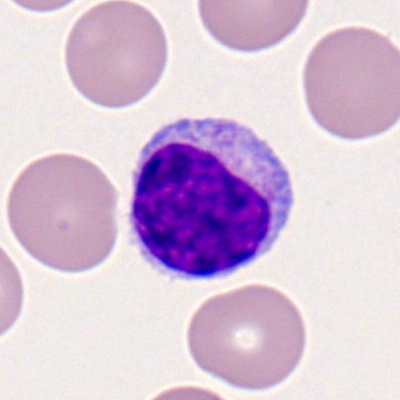
Impression → lymphocyte.